Bone marrow smear; 250×250 px.
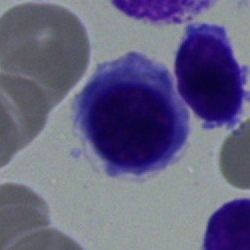 Cell = nucleated red blood cell.